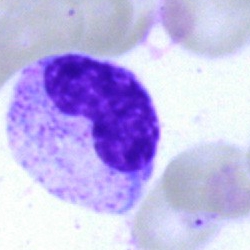

Q: Identify the cell.
A: Stab cell.